MGG-stained; bone marrow aspirate smear; cell of interest centered in the field
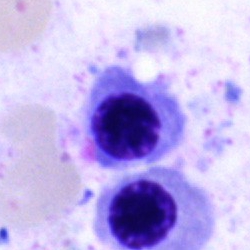Specimen: bone marrow smear.
Cell: erythroblast.
Lineage: erythroid.